Bone marrow smear
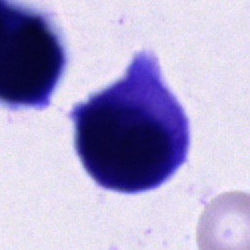
Specimen: bone marrow aspirate smear.
Morphological class: unidentifiable cell.